Bone marrow aspirate smear. 250 by 250 pixels
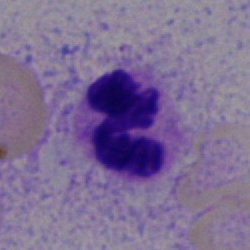

The cell type is segmented neutrophil.